Bone marrow aspirate smear: 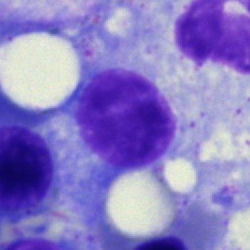
The cell type is artifact.